Cell of interest centered in the field; bone marrow smear:
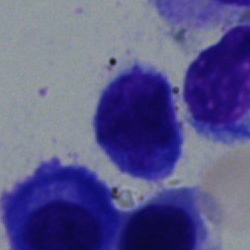

Cell = lymphocyte.